Bone marrow aspirate smear; brightfield microscopy, 40× oil immersion
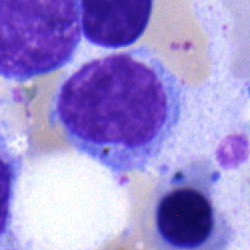Specimen: bone marrow aspirate smear.
Classification: lymphocyte.
Lineage: lymphoid.